Single-cell crop · bone marrow aspirate smear · 40× objective, oil immersion.
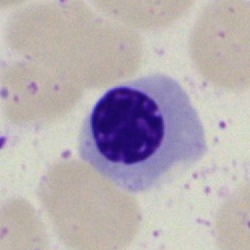 {"cell_type": "nucleated red blood cell", "lineage": "erythroid"}